Brightfield microscopy, 40× oil immersion. May-Grünwald-Giemsa stain. Bone marrow smear.
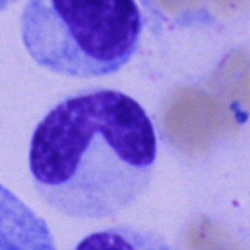The classification is band-form neutrophil.